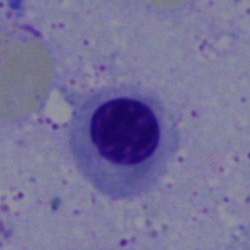

Bone marrow smear showing a nucleated red blood cell.